Brightfield, 40× oil-immersion objective. Bone marrow aspirate smear:
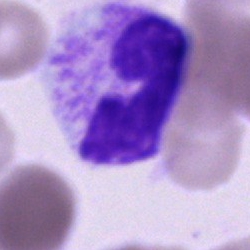

Cell type: stab cell.